250×250. Bone marrow smear.
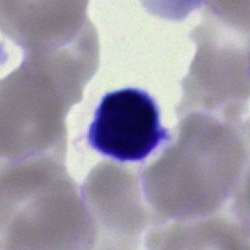

Showing a lymphocyte.